Cropped around one cell. Bone marrow aspirate smear.
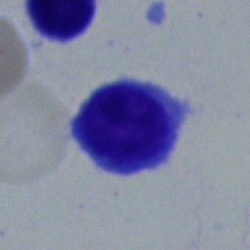 {"cell_type": "lymphocyte", "lineage": "lymphoid"}